Cropped around one cell; bone marrow smear — 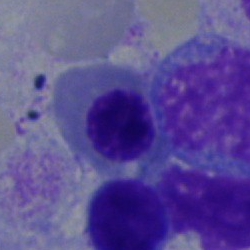
Q: What type of cell is this?
A: A normoblast.